Peripheral blood smear.
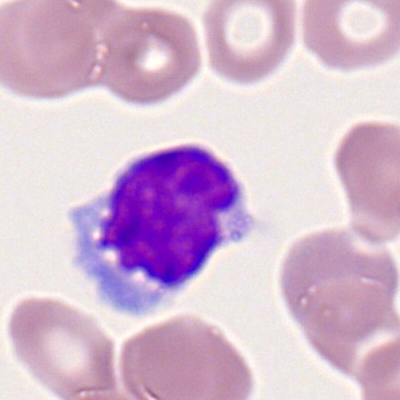

Impression — lymphocyte.